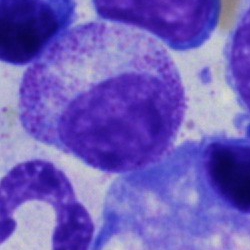 The cell is myelocyte.